Cell of interest centered in the field. 100× objective, oil immersion. Peripheral blood smear.
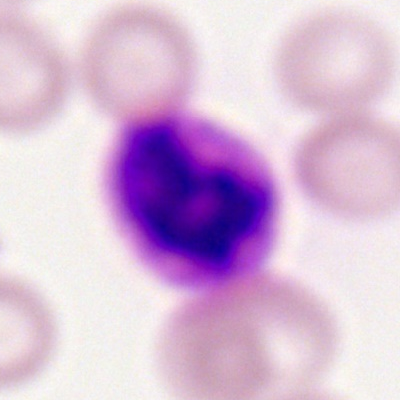

Basophilic granulocyte.